Bone marrow aspirate smear — 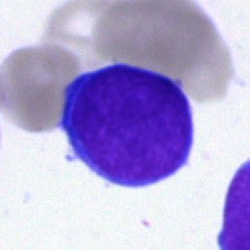

Blast.